250×250 px; MGG-stained; bone marrow aspirate smear
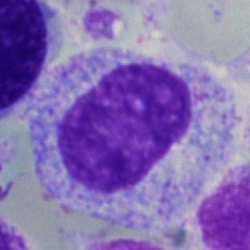A myelocyte.